Bone marrow smear. 250 by 250 pixels. May-Grünwald-Giemsa/Pappenheim stain:
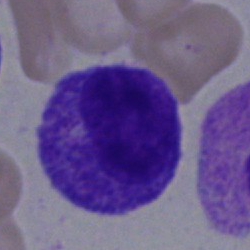
Morphology → myelocyte.